Bone marrow aspirate smear
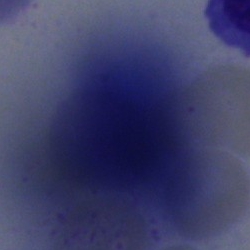 The cell type is artefact.